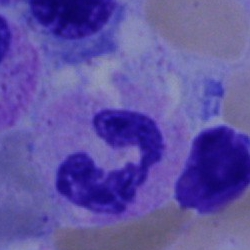

Single-cell crop from a bone marrow smear: polymorphonuclear neutrophil.